Bone marrow smear · MGG-stained:
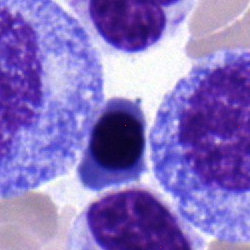{"cell_type": "nucleated red blood cell", "lineage": "erythroid"}